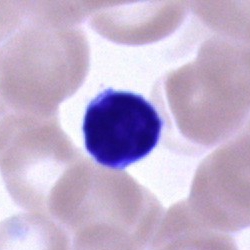 Classification: lymphocyte.